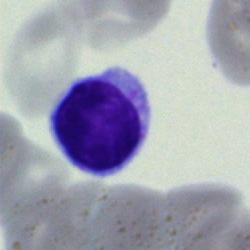 Morphological class: lymphocyte.